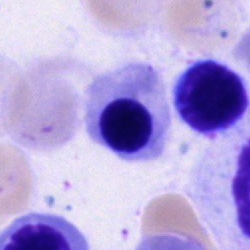 This is a nucleated red blood cell.